Bone marrow aspirate smear — 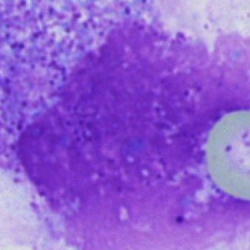

Cell type: artefact.